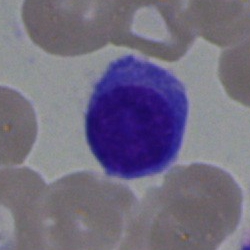

Cell: plasmacyte.